250 by 250 pixels; bone marrow aspirate smear:
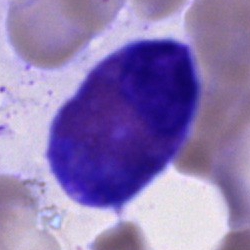 Morphology → eosinophilic granulocyte.